Bone marrow smear. Single-cell crop:
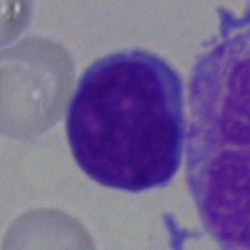

Q: Which cell type is shown here?
A: This is a blast cell.